Bone marrow aspirate smear — 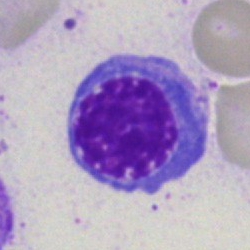Morphology consistent with an erythroblast.